40× objective, oil immersion. 250×250 px. Bone marrow smear:
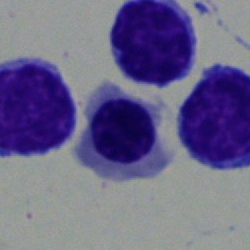
Q: What type of cell is this?
A: An erythroblast.